250×250 px. 40× objective, oil immersion. Bone marrow aspirate smear — 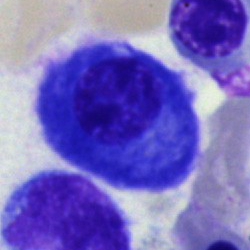Cell — plasmacyte.